Bone marrow smear; 40× objective, oil immersion; cell of interest centered in the field:
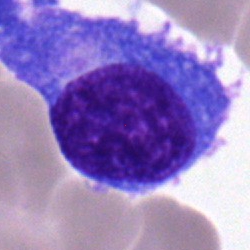 Plasma cell.